Bone marrow smear.
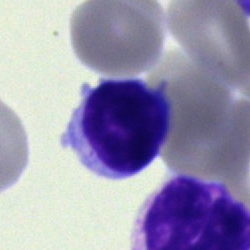

Cell at the center identified as a lymphocyte.